Bone marrow aspirate smear — 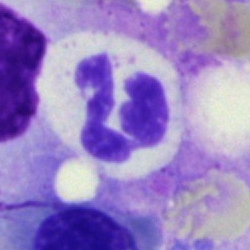 Q: What is the morphological classification of this cell?
A: It is a segmented neutrophil.